Bone marrow smear · 40× objective, oil immersion — 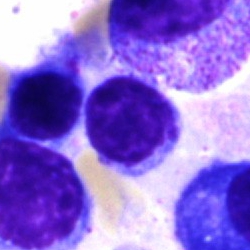Cell type — plasma cell.